Bone marrow aspirate smear:
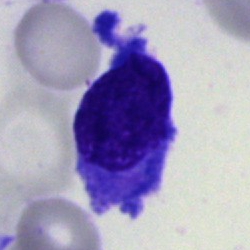
The cell is blast cell.